Bone marrow aspirate smear · May-Grünwald-Giemsa stain:
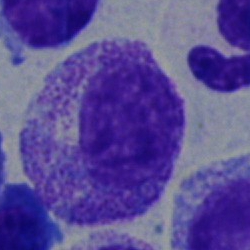
Showing a myelocyte.